May-Grünwald-Giemsa stain; bone marrow smear.
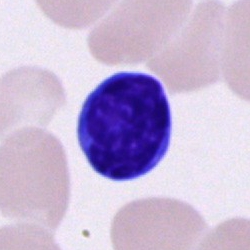

Specimen: bone marrow aspirate smear.
Cell type: lymphocyte.